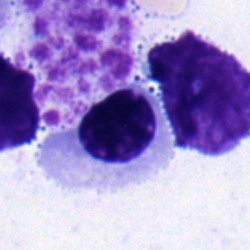Q: What cell is this?
A: This is a nucleated red cell.